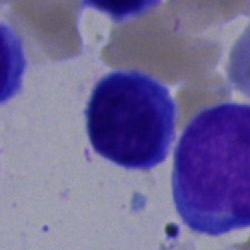Morphology → lymphocyte.